Bone marrow smear — 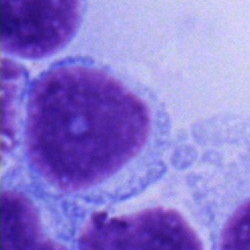Q: What cell is this?
A: Lymphocyte.